250×250. Bone marrow aspirate smear.
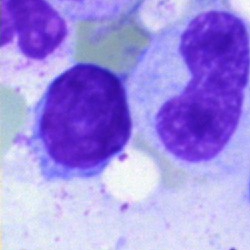
Morphology consistent with a lymphocyte.